Bone marrow smear:
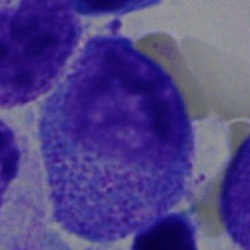
Q: What is the morphological classification of this cell?
A: A myelocyte.